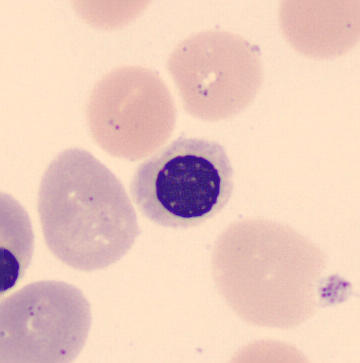
Q: What cell is this?
A: It is a normoblast.